Bone marrow aspirate smear
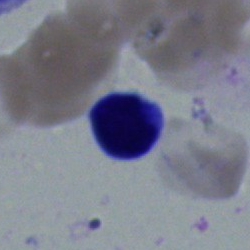 Cell type: lymphocyte.